Bone marrow aspirate smear
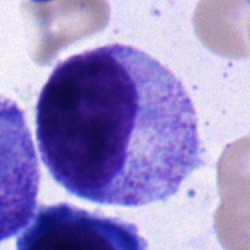

Specimen: bone marrow smear.
Morphological class: promyelocyte.